Bone marrow smear:
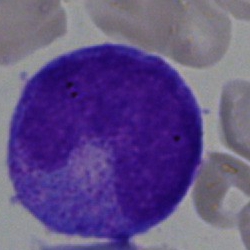

Q: What is the morphological classification of this cell?
A: This is a progranulocyte.